Bone marrow smear: 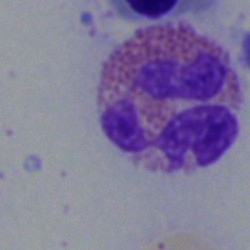
Specimen: bone marrow aspirate smear.
Classification: eosinophil.
Lineage: myeloid.